Bone marrow aspirate smear.
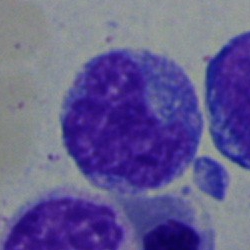
Q: What is shown here?
A: Monocyte.